Image size 250×250; bone marrow aspirate smear: 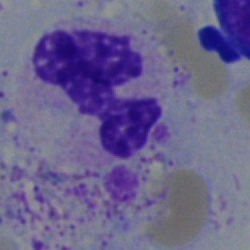 The cell shown is a polymorphonuclear neutrophil.